Field centered on one cell. Bone marrow smear. May-Grünwald-Giemsa/Pappenheim stain
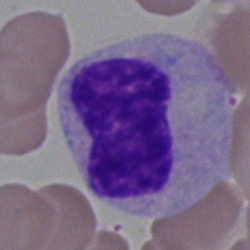Morphological class: metamyelocyte.